Pappenheim-stained · bone marrow smear · 250×250 px: 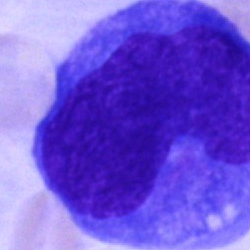
Showing a blast.